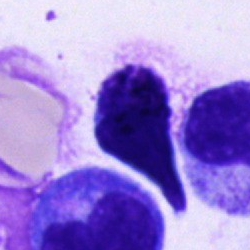
Impression → unidentifiable cell.